250×250 px. MGG-stained. Bone marrow aspirate smear.
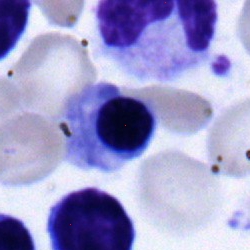
Cell: nucleated red blood cell.